Brightfield, 40× oil-immersion objective; bone marrow aspirate smear — 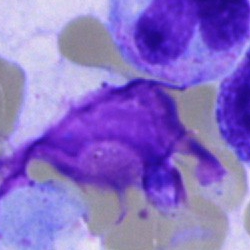Cell at the center identified as an artifact.